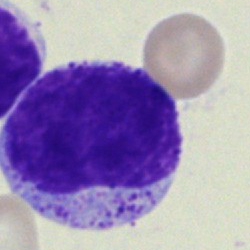

{"cell_type": "myelocyte"}